Bone marrow aspirate smear · 40× objective, oil immersion.
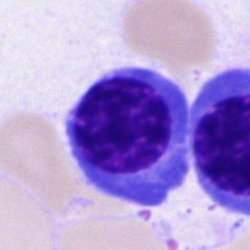
Morphological class: nucleated red cell.